250×250 px · May-Grünwald-Giemsa/Pappenheim stain · bone marrow aspirate smear
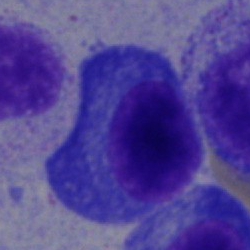The cell is plasmacyte.